May-Grünwald-Giemsa/Pappenheim stain; bone marrow aspirate smear.
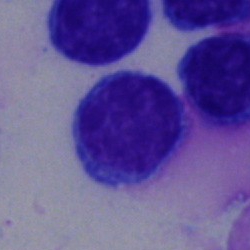

Morphological class: lymphocyte.